Bone marrow smear; May-Grünwald-Giemsa/Pappenheim stain; 40× oil immersion: 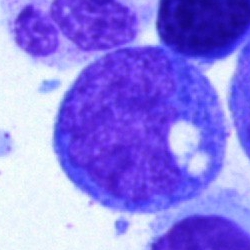
The cell shown is a blast.